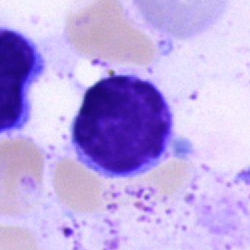

Q: What is shown here?
A: This is a lymphocyte.